Bone marrow smear.
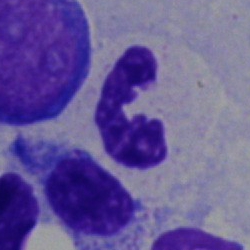

Q: What type of cell is this?
A: A polymorphonuclear neutrophil.